Peripheral blood smear.
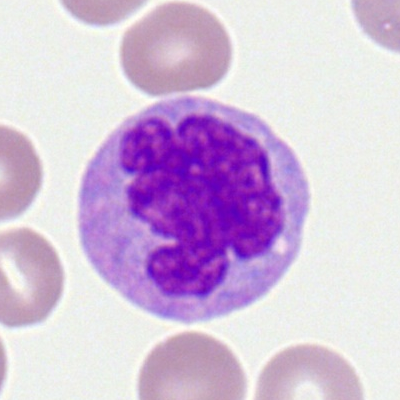 A monocyte.